Cell of interest centered in the field · bone marrow aspirate smear — 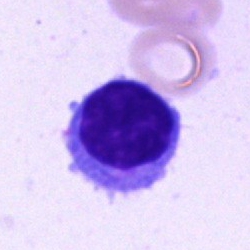 Morphology — lymphocyte.